Bone marrow aspirate smear — 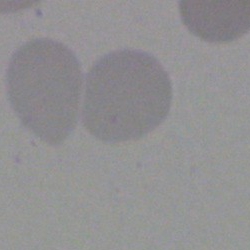

Morphological class — artefact.